Bone marrow aspirate smear; 250×250: 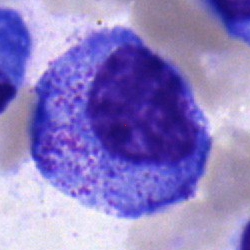
Cell = promyelocyte.